Bone marrow aspirate smear — 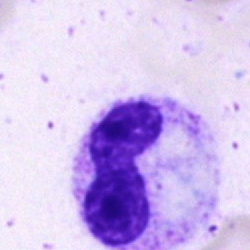 Cell at the center identified as a band-form neutrophil.